Bone marrow aspirate smear · 40× oil immersion: 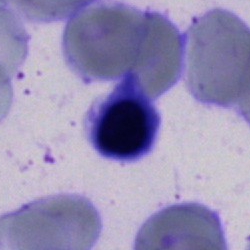

Classification: nucleated red blood cell.